250×250 · bone marrow aspirate smear · cell of interest centered in the field.
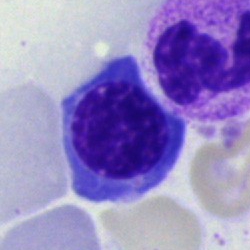Q: What type of cell is this?
A: This is an erythroblast.